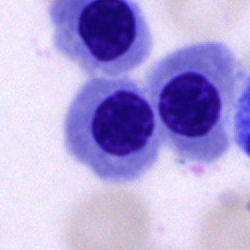Specimen: bone marrow smear.
Morphological class: nucleated red blood cell.
Lineage: erythroid.